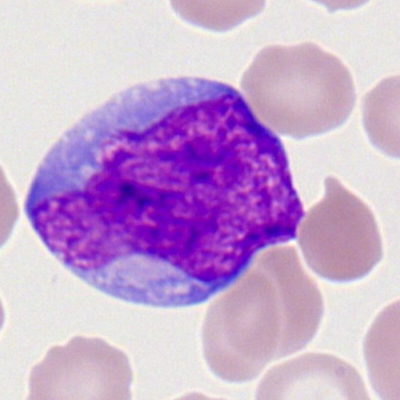
Impression → myeloblast.